250 by 250 pixels; bone marrow aspirate smear: 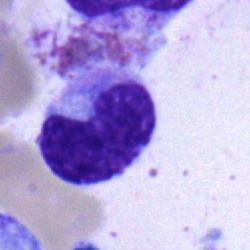 {"cell_type": "metamyelocyte", "lineage": "myeloid"}